Bone marrow smear
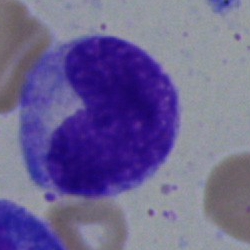Showing a metamyelocyte.